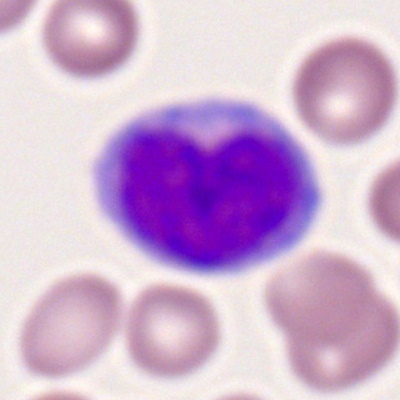

Cell type = monocyte.